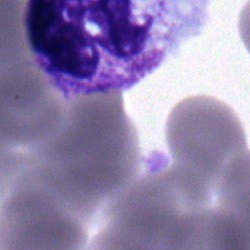
Cell type: neutrophil (segmented).